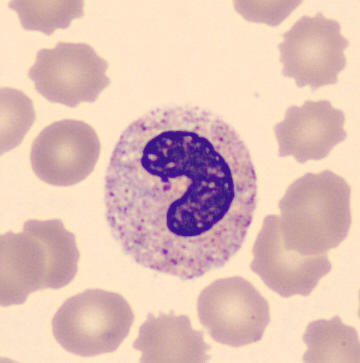Acquisition: May Grünwald-Giemsa stain. Automated cell imaging (CellaVision DM96). Peripheral blood film. The cell shown is a neutrophil (band).